Bone marrow smear:
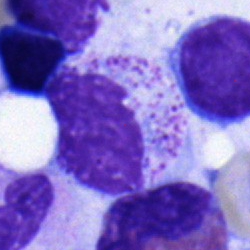
Cell type = metamyelocyte.